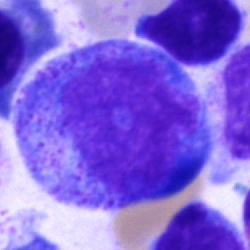

Cell type: promyelocyte.